Brightfield microscopy, 40× oil immersion. Bone marrow aspirate smear.
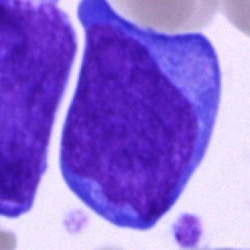

Q: What type of cell is this?
A: A blast.